40× objective, oil immersion. Field centered on one cell. Bone marrow aspirate smear:
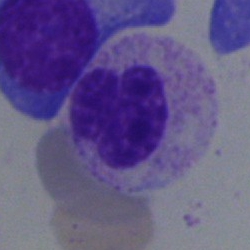 Specimen: bone marrow aspirate smear.
Cell: polymorphonuclear neutrophil.